Bone marrow smear
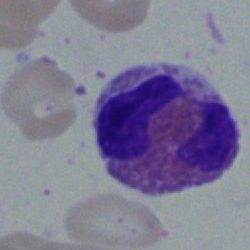 Eosinophilic granulocyte.